Bone marrow smear
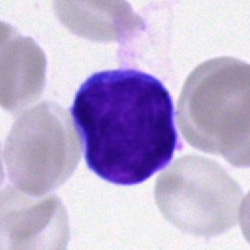 Cell at the center identified as a lymphocyte.